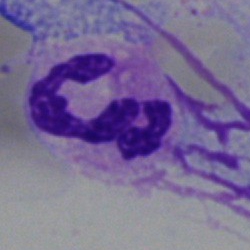 Q: What is the morphological classification of this cell?
A: A segmented neutrophil.